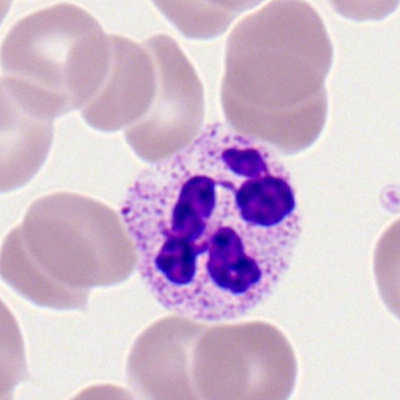Cell at the center identified as a segmented neutrophil.